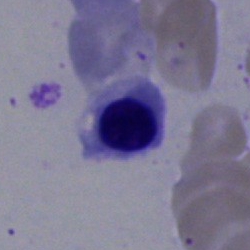

Q: What cell is this?
A: This is a nucleated red cell.